Bone marrow smear · 250×250.
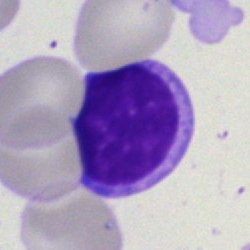

Cell at the center identified as a lymphocyte.